Bone marrow smear.
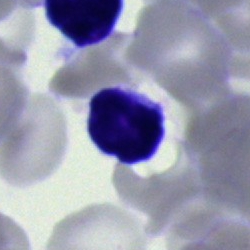
Q: Which cell type is shown here?
A: Lymphocyte.